Brightfield, 40× oil-immersion objective · bone marrow aspirate smear:
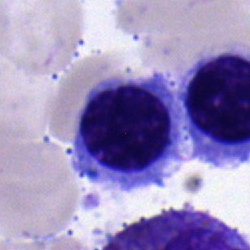Morphology consistent with a nucleated red blood cell.